Peripheral blood film.
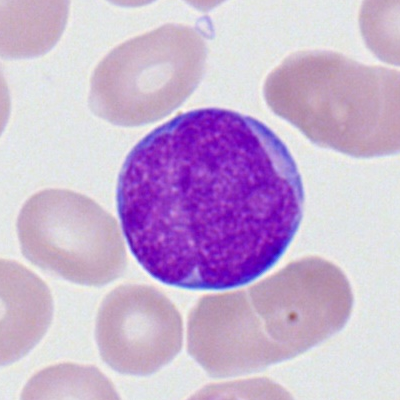

Cell at the center identified as a myeloblast.